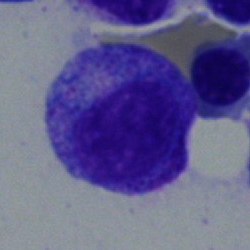

{"cell_type": "myelocyte"}